Bone marrow smear.
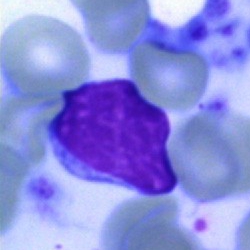Q: What type of cell is this?
A: Lymphocyte.